Bone marrow aspirate smear; brightfield microscopy, 40× oil immersion
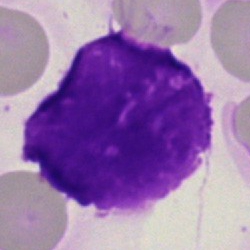 Classification: artifact.